Bone marrow smear · 40× objective, oil immersion — 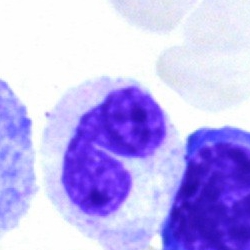

Q: What cell is this?
A: Segmented neutrophil.